Single-cell crop. Peripheral blood film: 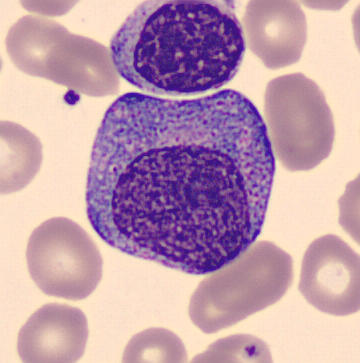 Showing a promyelocyte.